40× oil immersion. Bone marrow aspirate smear — 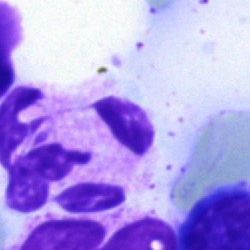A segmented neutrophil.